Bone marrow aspirate smear
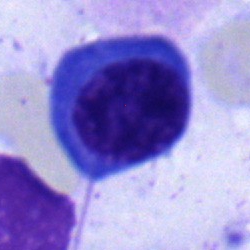
Morphological class = nucleated red blood cell.